Cell of interest centered in the field. Bone marrow smear: 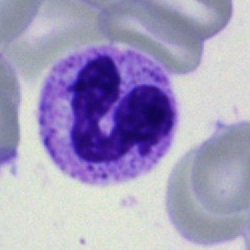 Q: What is the morphological classification of this cell?
A: A neutrophil (segmented).